Peripheral blood film:
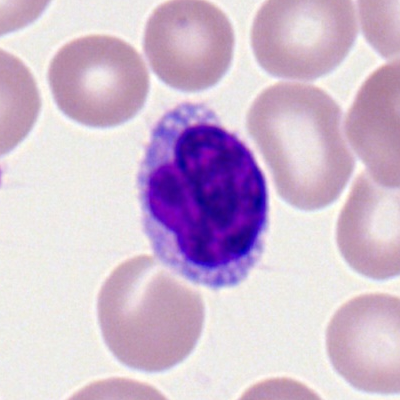 Cell at the center identified as a typical lymphocyte.